Peripheral blood film. M8 digital microscope (Precipoint), 100× oil immersion:
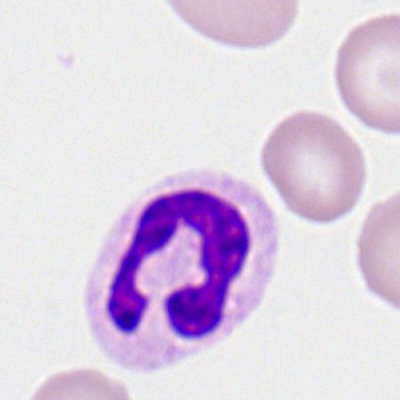

Cell at the center identified as a polymorphonuclear neutrophil.